Bone marrow aspirate smear.
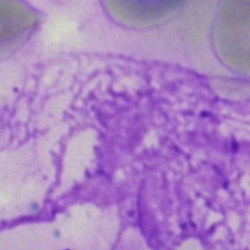 Showing an artifact.